Bone marrow aspirate smear:
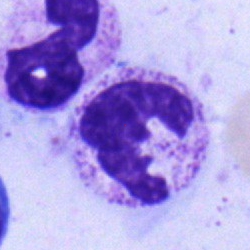

Q: What type of cell is this?
A: This is a neutrophil (segmented).